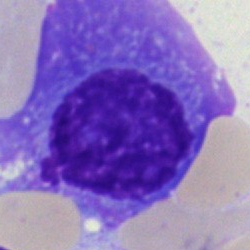Specimen: bone marrow aspirate smear.
Morphological class: plasmacyte.